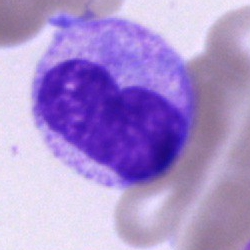
Metamyelocyte.